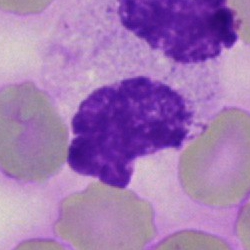
Specimen: bone marrow aspirate smear.
Morphological class: artefact.